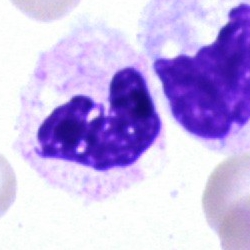 Cell — neutrophil (segmented).